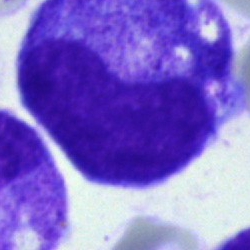Q: Which cell type is shown here?
A: This is a progranulocyte.